Bone marrow smear; cell of interest centered in the field
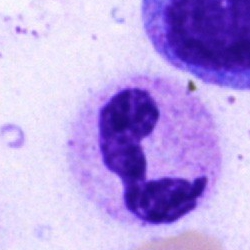
Classification = neutrophil (segmented).